Peripheral blood film.
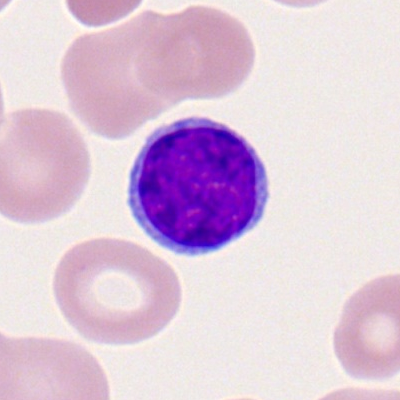

Q: What cell is this?
A: This is a typical lymphocyte.